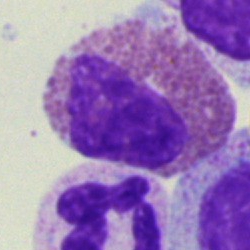

Bone marrow aspirate smear, cell at the center — eosinophilic granulocyte.